Bone marrow smear: 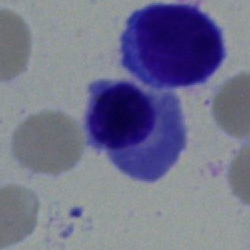The cell type is erythroblast.